Peripheral blood film. Brightfield, 100× oil-immersion objective.
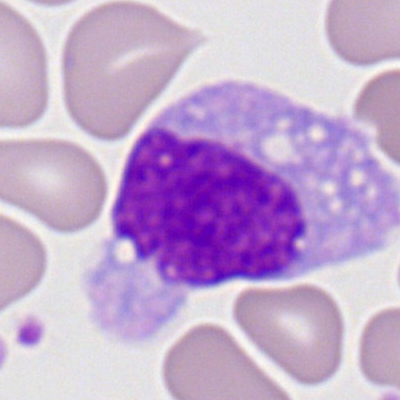The cell is monocyte.